Bone marrow smear. 250×250. Field centered on one cell: 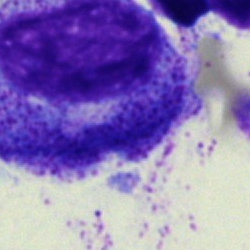
Specimen: bone marrow aspirate smear.
Classification: promyelocyte.
Lineage: myeloid.